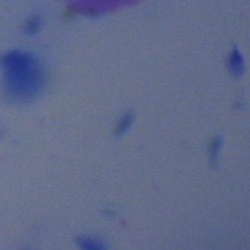 Specimen: bone marrow smear.
Cell: artifact.